Bone marrow smear. Brightfield, 40× oil-immersion objective
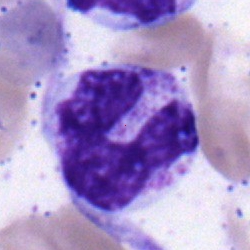
Impression — band-form neutrophil.